Single-cell crop; bone marrow aspirate smear:
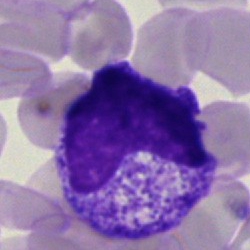
Morphological class: band-form neutrophil.